Bone marrow smear. 250×250: 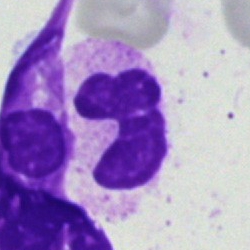Q: What is the morphological classification of this cell?
A: A segmented neutrophil.